Bone marrow smear: 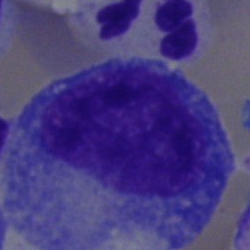
Cell at the center identified as a progranulocyte.